Bone marrow smear: 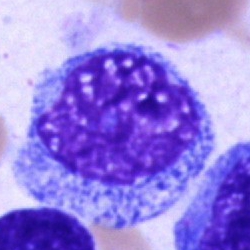

Q: Which cell type is shown here?
A: Blast cell.